Bone marrow smear:
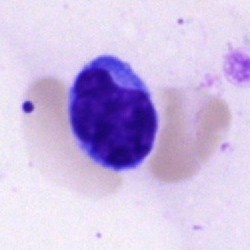Showing a lymphocyte.